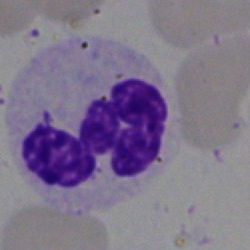

Classification — segmented neutrophil.